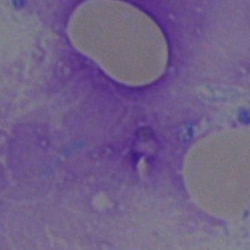Q: What is shown here?
A: It is an artifact.